Field centered on one cell · peripheral blood film · Romanowsky-type stain.
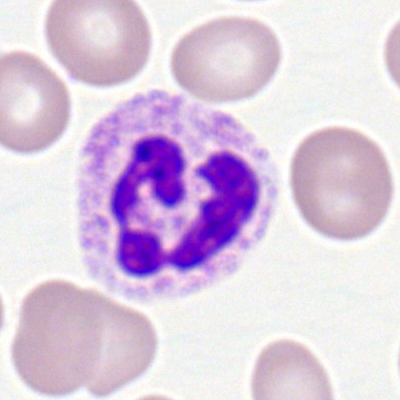 Impression → neutrophil (segmented).